Peripheral blood smear · single-cell crop: 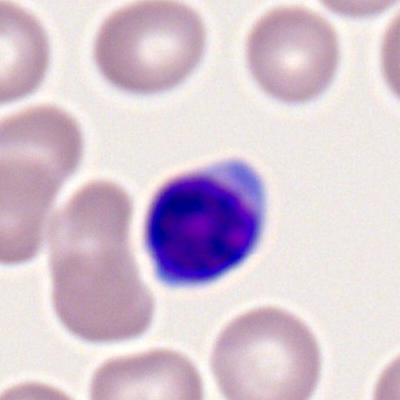

Cell at the center identified as a typical lymphocyte.